Bone marrow aspirate smear · 250×250 px: 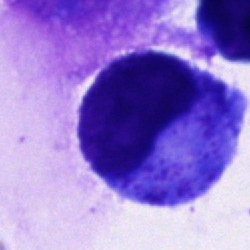

The cell type is promyelocyte.